Bone marrow smear: 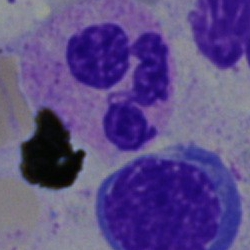The cell shown is a neutrophil (segmented).